Bone marrow smear:
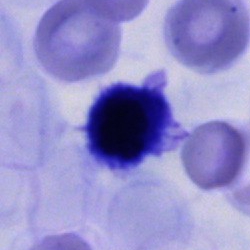Unidentifiable cell.